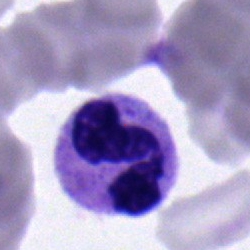
The cell is neutrophil (segmented).